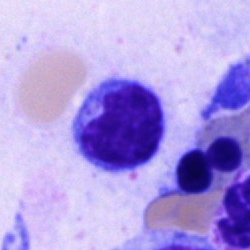
Q: What type of cell is this?
A: A lymphocyte.